Bone marrow smear:
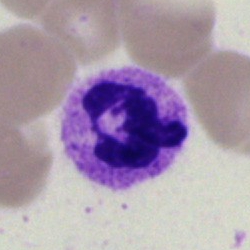 Specimen: bone marrow smear.
Cell type: segmented neutrophil.
Lineage: myeloid.